May-Grünwald-Giemsa/Pappenheim stain · 250×250 · bone marrow smear: 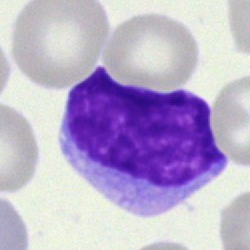

Q: What type of cell is this?
A: This is a blast.